Peripheral blood film · field centered on one cell.
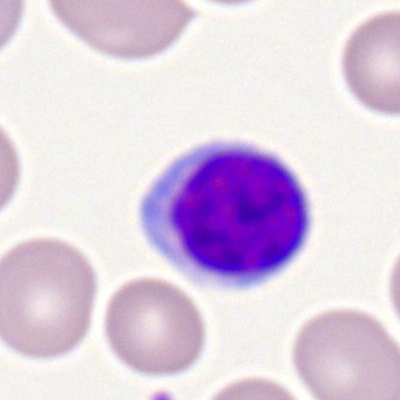 Q: Which cell type is shown here?
A: This is a lymphocyte.